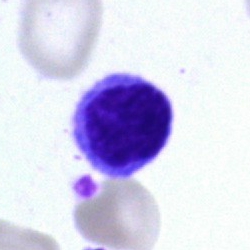
Impression — lymphocyte.